40× objective, oil immersion. Cell of interest centered in the field. Bone marrow smear: 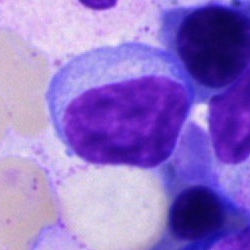{"cell_type": "lymphocyte"}